250×250 px; bone marrow smear: 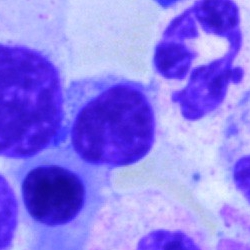

Cell = lymphocyte.